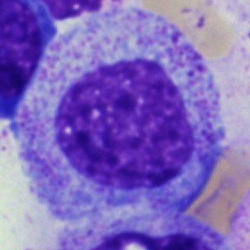
Specimen: bone marrow smear.
Cell: promyelocyte.